250 by 250 pixels. Bone marrow smear.
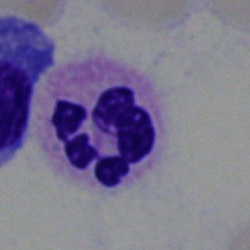 The morphological class is segmented neutrophil.